Bone marrow aspirate smear
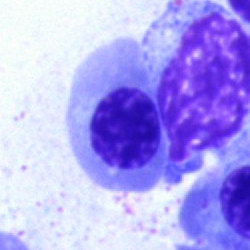 Q: Identify the cell.
A: This is a nucleated red blood cell.